Bone marrow smear; May-Grünwald-Giemsa/Pappenheim stain
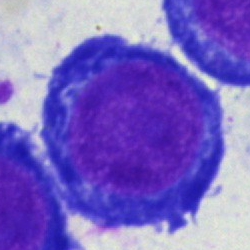
Q: What is shown here?
A: It is an erythroblast.